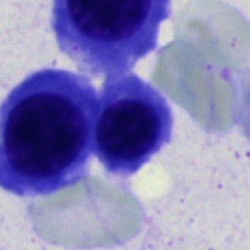 Bone marrow smear showing a normoblast.